Bone marrow smear — 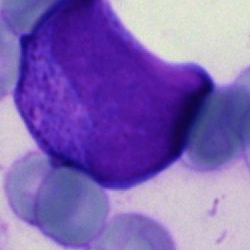

Specimen: bone marrow aspirate smear.
Morphological class: blast cell.